Bone marrow smear.
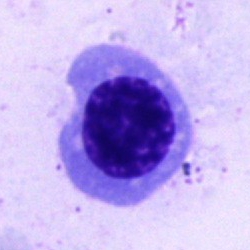Specimen: bone marrow aspirate smear.
Cell type: nucleated red cell.